Bone marrow smear. Field centered on one cell. Brightfield microscopy, 40× oil immersion
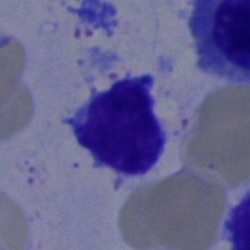

Q: Identify the cell.
A: Lymphocyte.